40× objective, oil immersion · bone marrow smear — 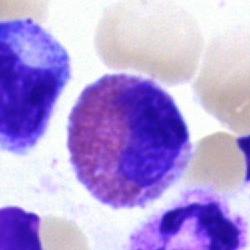 Q: What cell is this?
A: This is an eosinophil.